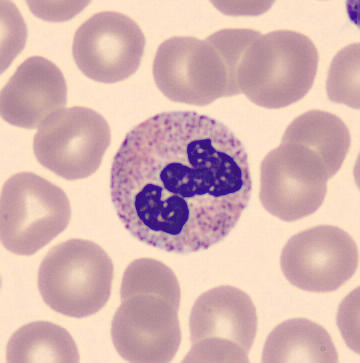

A neutrophil (segmented).
Acquisition: Peripheral blood smear; May Grünwald-Giemsa stain.